Peripheral blood film — 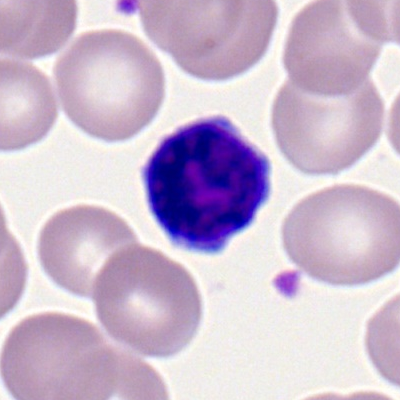 Morphology consistent with a lymphocyte.